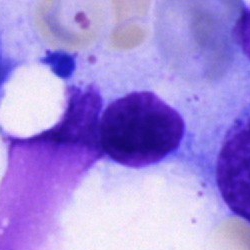 An artefact.